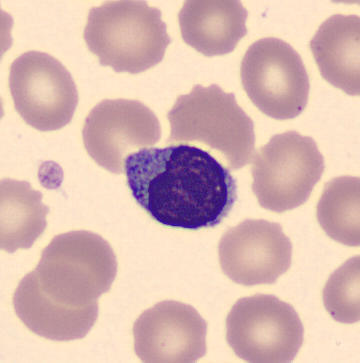 Acquisition: Peripheral blood smear; MGG stain. Cell = lymphocyte.